Bone marrow smear:
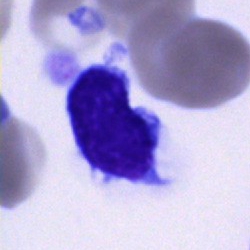 Cell type — lymphocyte.